Bone marrow aspirate smear
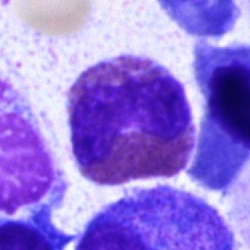
Impression — eosinophil.